Bone marrow aspirate smear · 40× objective, oil immersion
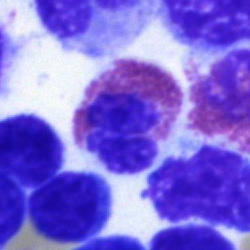{"cell_type": "eosinophilic granulocyte", "lineage": "myeloid"}